Bone marrow aspirate smear; single-cell crop:
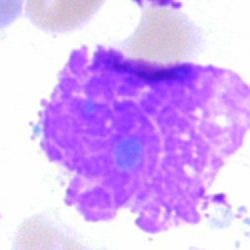
Artefact.